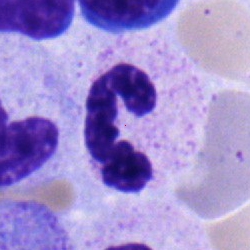

Morphology consistent with a segmented neutrophil.